Bone marrow smear:
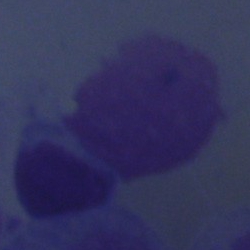Cell — artifact.